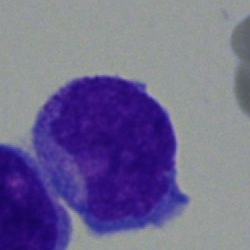

Morphological class = blast.